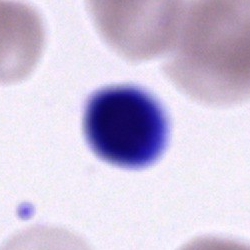

Cell = unidentifiable cell.